Peripheral blood smear
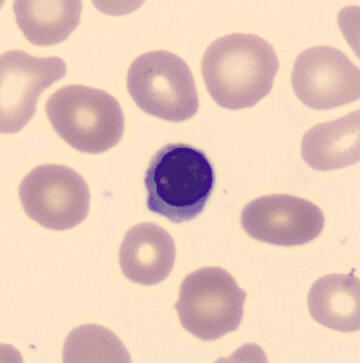

Q: What is the morphological classification of this cell?
A: This is a normoblast.